Bone marrow aspirate smear · 40× objective, oil immersion · May-Grünwald-Giemsa stain: 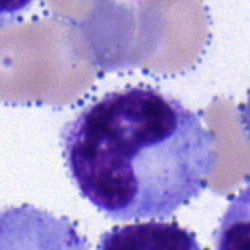

Morphology consistent with a metamyelocyte.